Bone marrow smear · cropped around one cell — 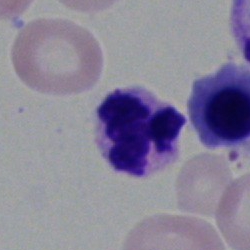

Morphology → segmented neutrophil.